Bone marrow smear — 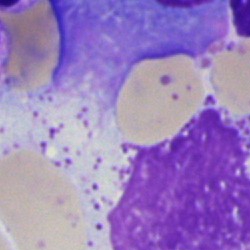

Cell at the center identified as an artifact.